Bone marrow aspirate smear · cell of interest centered in the field
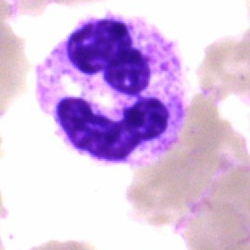Morphological class = segmented neutrophil.